Bone marrow aspirate smear.
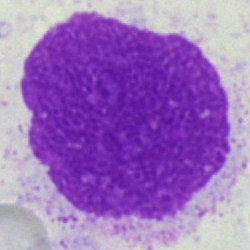 Cell at the center identified as an artifact.